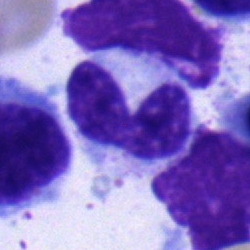Specimen: bone marrow smear.
Morphological class: neutrophil (band).